Bone marrow smear
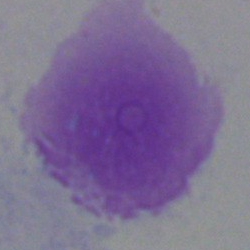
Specimen: bone marrow smear.
Morphological class: artifact.